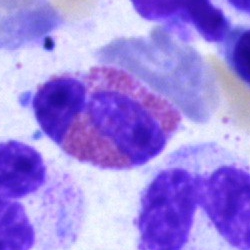 Eosinophilic granulocyte.